Peripheral blood smear
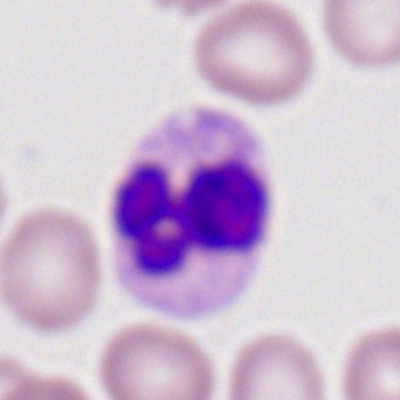 Morphology consistent with a neutrophil (segmented).